Bone marrow aspirate smear. Cell of interest centered in the field: 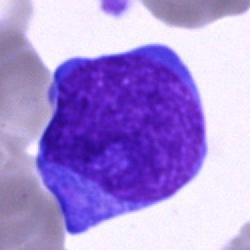

Specimen: bone marrow aspirate smear.
Morphological class: blast.